Brightfield, 100× oil-immersion objective · peripheral blood film · 400×400 px — 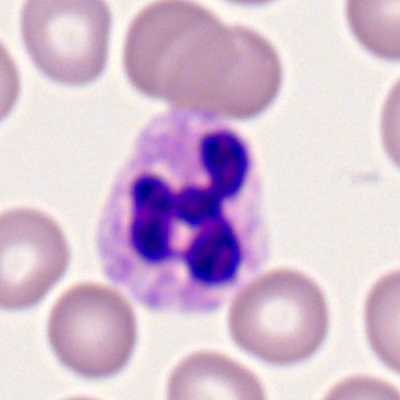

Q: What type of cell is this?
A: It is a neutrophil (segmented).